Bone marrow aspirate smear: 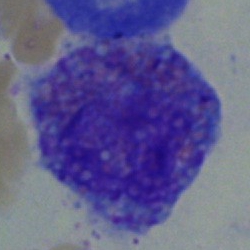 Classification: eosinophilic granulocyte.